Cropped around one cell · bone marrow aspirate smear: 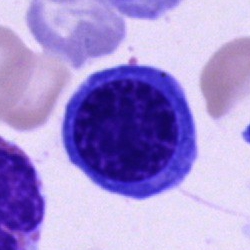 Q: What is the morphological classification of this cell?
A: This is a nucleated red blood cell.